Peripheral blood film.
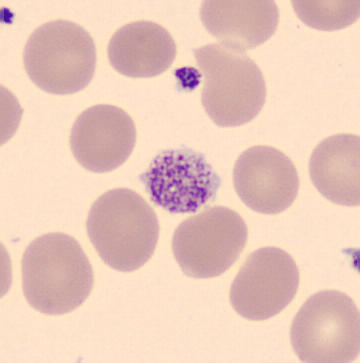
Classification — platelet (thrombocyte).